Bone marrow smear.
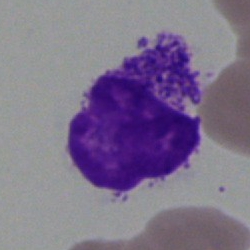
Artifact.